Bone marrow aspirate smear; image size 250×250:
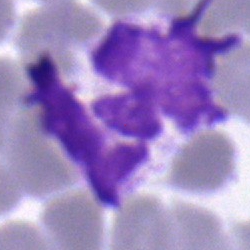

Showing a segmented neutrophil.